Bone marrow aspirate smear: 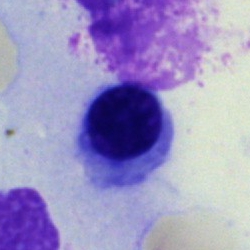Specimen: bone marrow aspirate smear.
Cell: nucleated red blood cell.
Lineage: erythroid.